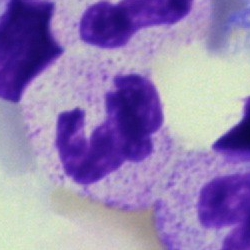

Cell at the center identified as a polymorphonuclear neutrophil.